Peripheral blood film.
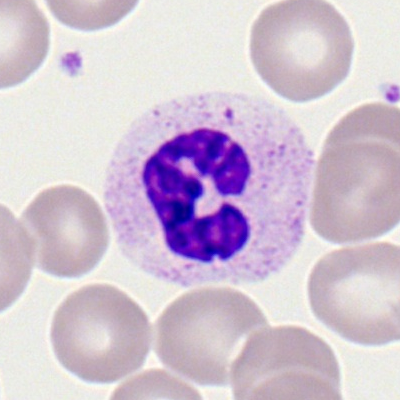
Morphological class: neutrophil (segmented).